Bone marrow aspirate smear
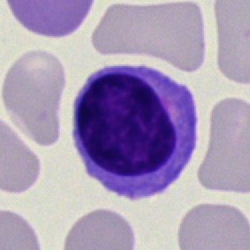
Q: Identify the cell.
A: It is a lymphocyte.